Bone marrow aspirate smear:
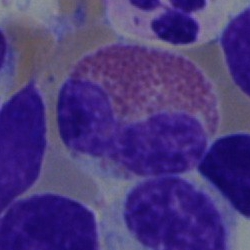 Q: What cell is this?
A: This is an eosinophil.